Bone marrow smear: 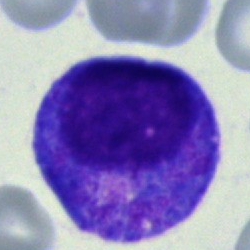

A progranulocyte.